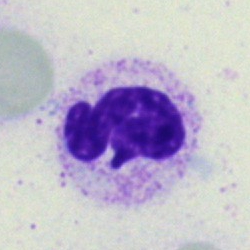Specimen: bone marrow aspirate smear.
Cell type: polymorphonuclear neutrophil.
Lineage: myeloid.